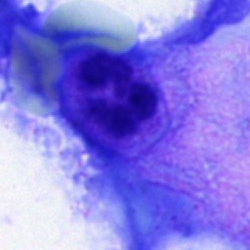 Bone marrow smear showing an artifact.